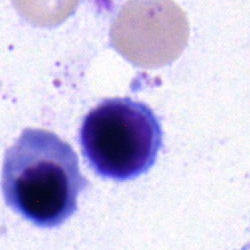

Morphological class = lymphocyte.